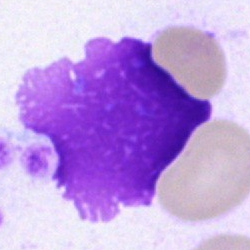

The classification is artifact.